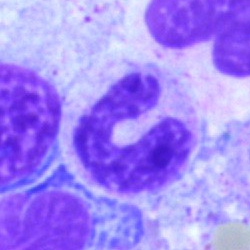 Bone marrow smear showing a band neutrophil.